Bone marrow aspirate smear:
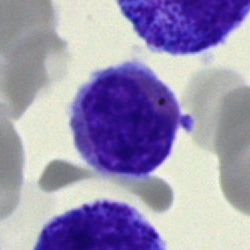

Morphological class: eosinophil.